Image size 250×250; 40× oil immersion; bone marrow smear
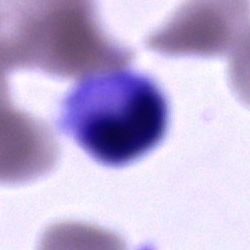

Q: What cell is this?
A: An unidentifiable cell.